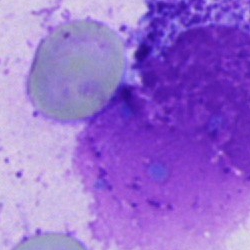This is an artifact.